250×250; bone marrow aspirate smear: 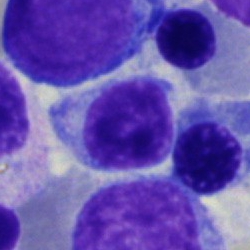 Q: What type of cell is this?
A: This is a lymphocyte.